Bone marrow smear.
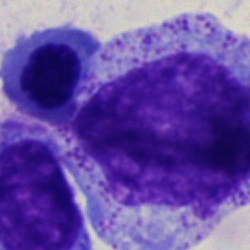

Q: What is the morphological classification of this cell?
A: This is a myelocyte.